Bone marrow aspirate smear · 250×250 — 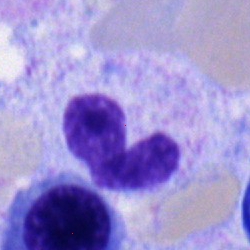

The cell shown is a neutrophil (band).